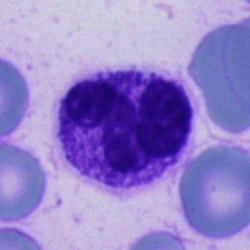

Q: What type of cell is this?
A: This is a neutrophil (segmented).